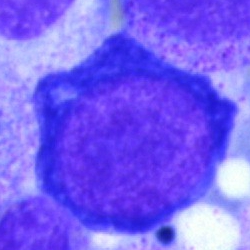Morphology consistent with a pronormoblast.